May-Grünwald-Giemsa stain. Bone marrow smear: 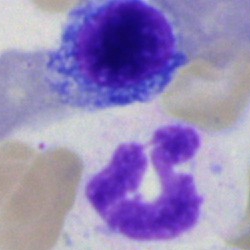Specimen: bone marrow aspirate smear.
Cell type: neutrophil (segmented).
Lineage: myeloid.